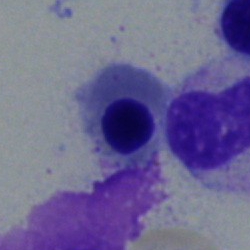 This is an erythroblast.